May-Grünwald-Giemsa/Pappenheim stain. Bone marrow smear. 250×250: 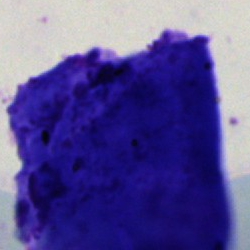
This is an artifact.